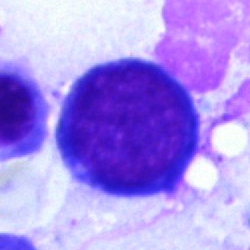Showing a nucleated red blood cell.